Brightfield, 40× oil-immersion objective. Bone marrow smear. Pappenheim-stained:
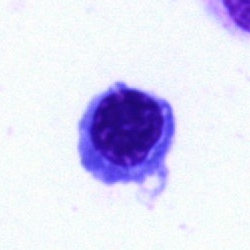

Nucleated red blood cell.